Bone marrow aspirate smear
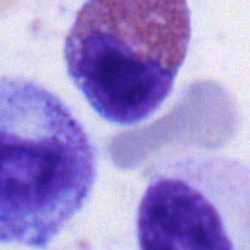

The cell is eosinophilic granulocyte.